Peripheral blood film — 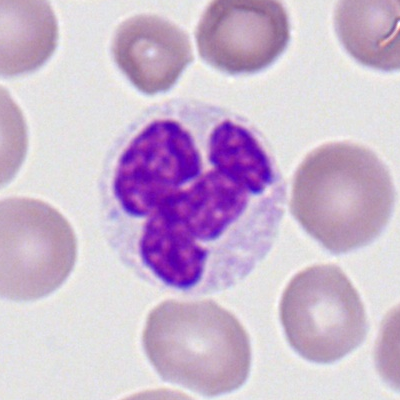
This is a neutrophil (segmented).